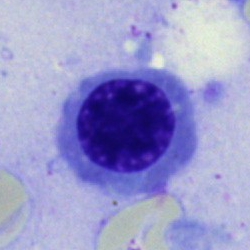

A nucleated red cell on a bone marrow smear.